Bone marrow aspirate smear: 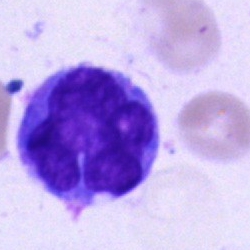 The cell type is monocyte.